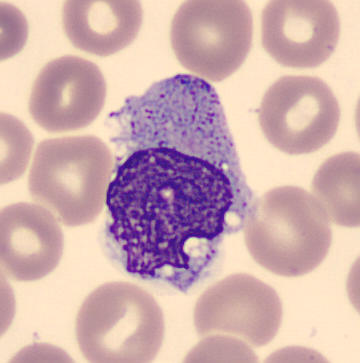
Single-cell crop from a peripheral blood smear: monocyte.